Bone marrow aspirate smear.
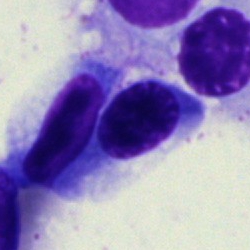
Q: Identify the cell.
A: An erythroblast.